Bone marrow smear — 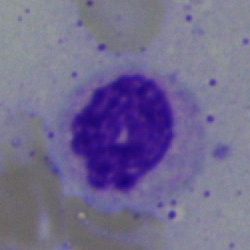Morphology → polymorphonuclear neutrophil.